Cropped around one cell · bone marrow aspirate smear.
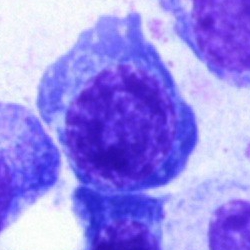Cell type: erythroblast.